Field centered on one cell; bone marrow smear
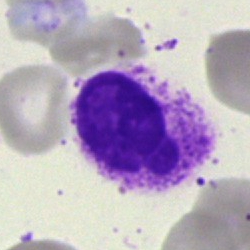 The classification is neutrophil (segmented).